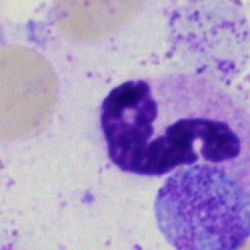Impression → segmented neutrophil.